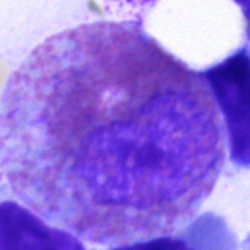Specimen: bone marrow aspirate smear.
Cell: eosinophil.